Image size 250×250. Bone marrow aspirate smear: 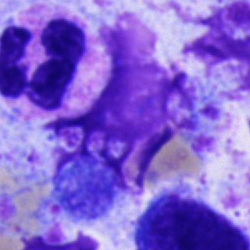

Showing a polymorphonuclear neutrophil.